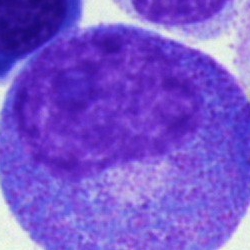
Progranulocyte.